Single-cell crop · bone marrow aspirate smear · image size 250×250: 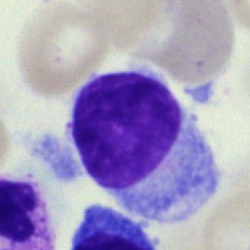
{"cell_type": "hairy cell"}